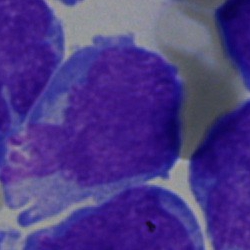
Bone marrow aspirate smear, cell at the center — blast.